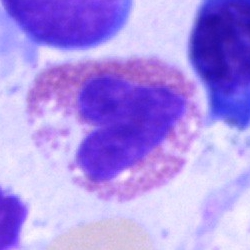

Q: Identify the cell.
A: Eosinophil.